May-Grünwald-Giemsa stain. Bone marrow aspirate smear. Field centered on one cell
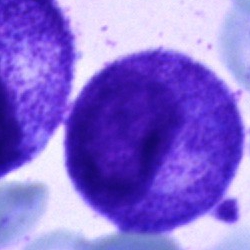 Q: What is shown here?
A: It is a progranulocyte.